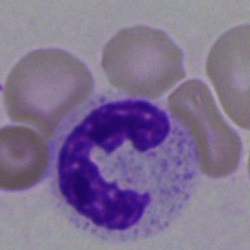
The morphological class is segmented neutrophil.